Bone marrow smear.
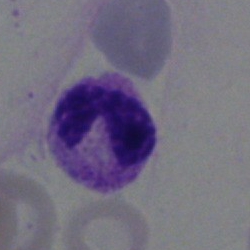Showing a segmented neutrophil.